Pappenheim-stained; bone marrow smear
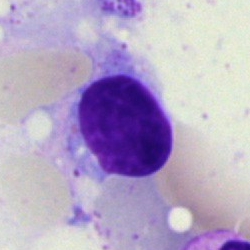
Specimen: bone marrow aspirate smear.
Cell: artifact.